Bone marrow aspirate smear.
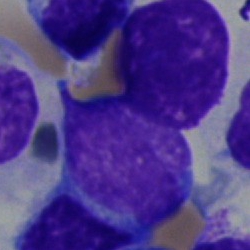

Morphology → blast.